Bone marrow smear
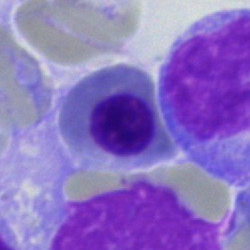
{"cell_type": "normoblast"}